Bone marrow smear.
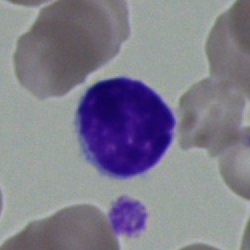 Q: Identify the cell.
A: A lymphocyte.